Bone marrow aspirate smear — 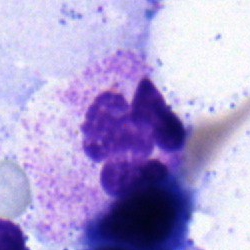Morphological class — segmented neutrophil.